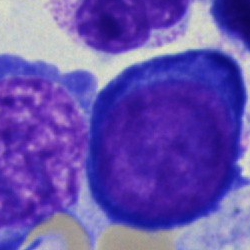

The cell shown is a proerythroblast.